40× oil immersion. Bone marrow aspirate smear — 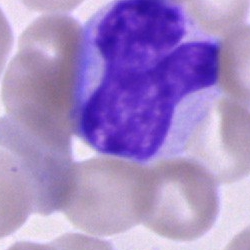 This is an unidentifiable cell.